Bone marrow aspirate smear. May-Grünwald-Giemsa stain
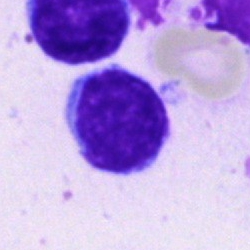A lymphocyte.